Cell of interest centered in the field · bone marrow aspirate smear.
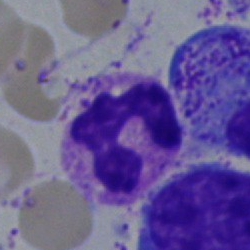
Showing a polymorphonuclear neutrophil.